Bone marrow aspirate smear · Pappenheim-stained.
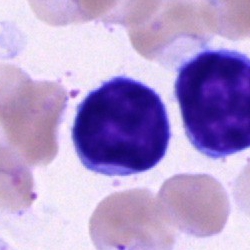

Showing a lymphocyte.